Bone marrow aspirate smear
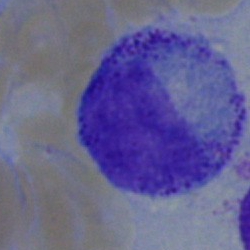{"cell_type": "myelocyte", "lineage": "myeloid"}